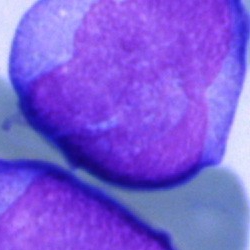Q: Which cell type is shown here?
A: This is a blast.